Pappenheim-stained · bone marrow smear
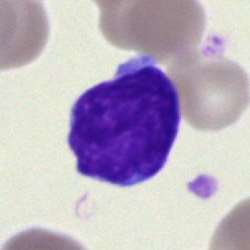
Lymphocyte.